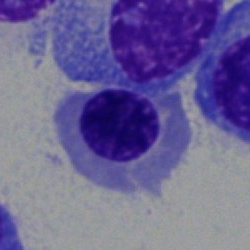 Specimen: bone marrow smear.
Classification: nucleated red cell.
Lineage: erythroid.